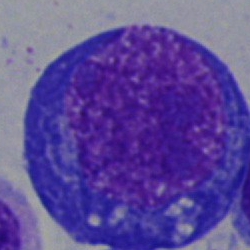{"cell_type": "nucleated red cell", "lineage": "erythroid"}